Bone marrow smear: 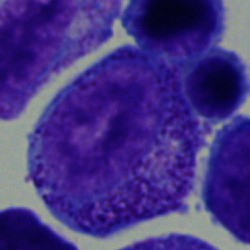A progranulocyte.